Bone marrow smear: 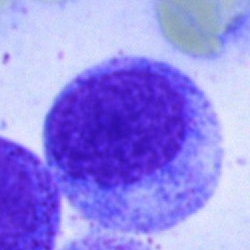

Morphology — progranulocyte.